Bone marrow aspirate smear. Single-cell crop.
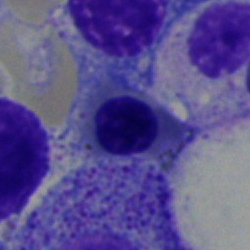
{"cell_type": "nucleated red blood cell", "lineage": "erythroid"}